Bone marrow smear.
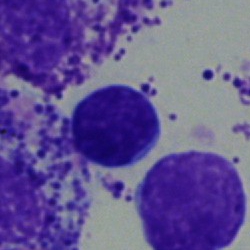This is a lymphocyte.